Brightfield microscopy, 40× oil immersion · bone marrow aspirate smear — 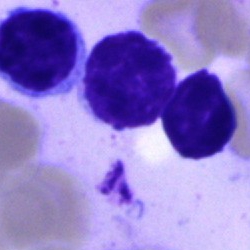 A lymphocyte.